May-Grünwald-Giemsa stain. 40× oil immersion. Bone marrow aspirate smear — 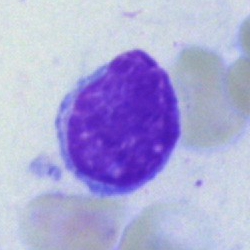 Cell at the center identified as a lymphocyte.